Bone marrow aspirate smear. Pappenheim-stained:
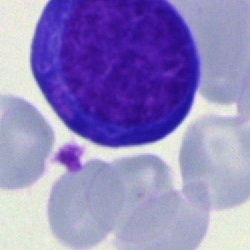

Morphology consistent with a nucleated red cell.